Bone marrow smear. May-Grünwald-Giemsa stain.
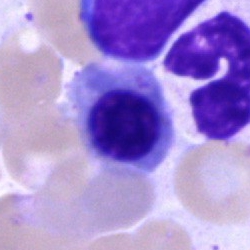 Classification = nucleated red cell.